Bone marrow aspirate smear · image size 250×250 · brightfield microscopy, 40× oil immersion — 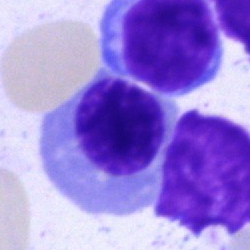
Q: Which cell type is shown here?
A: A normoblast.